Peripheral blood smear: 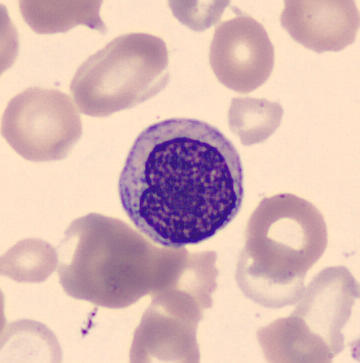 Morphology consistent with a myelocyte.